Field centered on one cell · peripheral blood film: 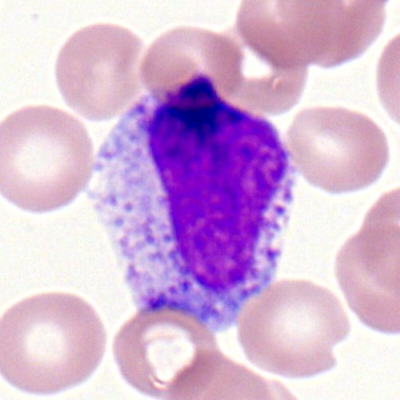
Q: Which cell type is shown here?
A: Metamyelocyte.